Bone marrow smear; 250 by 250 pixels.
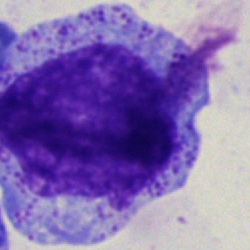

Q: What is the morphological classification of this cell?
A: It is a promyelocyte.